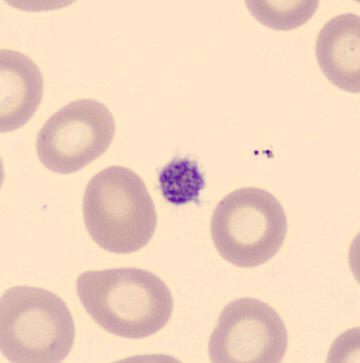

Morphological class: thrombocyte.